Pappenheim-stained · bone marrow smear · image size 250×250
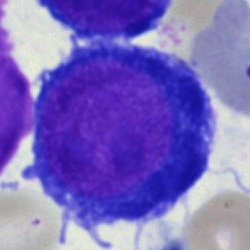 Classification = proerythroblast.